Bone marrow smear:
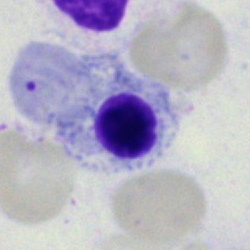 Impression — nucleated red blood cell.